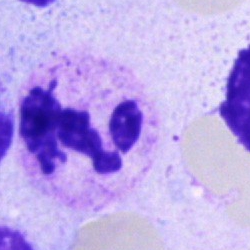Cell = segmented neutrophil.